Bone marrow smear. Cropped around one cell
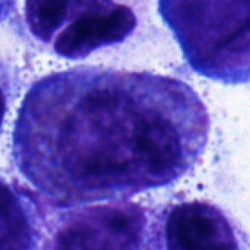

{"cell_type": "eosinophilic granulocyte", "lineage": "myeloid"}